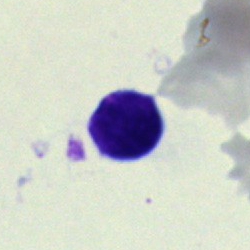

Cell at the center identified as a lymphocyte.